Bone marrow smear:
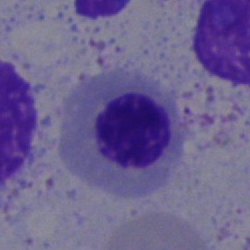 This is an erythroblast.